250 by 250 pixels · bone marrow aspirate smear.
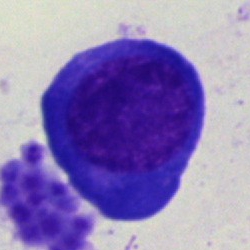 Morphological class: erythroblast.